Bone marrow aspirate smear: 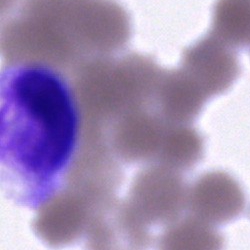Specimen: bone marrow aspirate smear.
Morphological class: artifact.